250 by 250 pixels · bone marrow aspirate smear · single-cell crop:
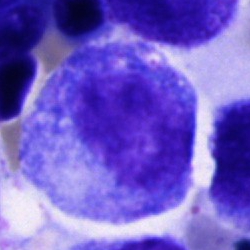
This is a myelocyte.